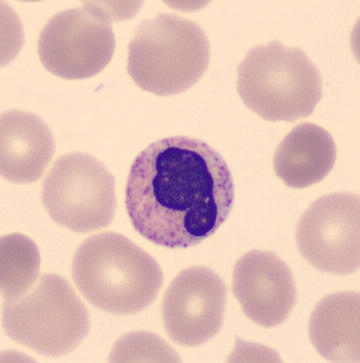 Q: What cell is this?
A: This is a band-form neutrophil. Image: Automated cell imaging (CellaVision DM96). Peripheral blood film. Cropped around one cell.